Single-cell crop · 250×250 px · bone marrow aspirate smear
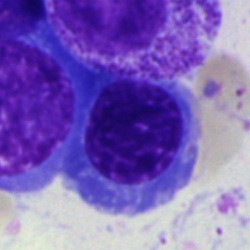
The cell shown is a normoblast.